Bone marrow smear.
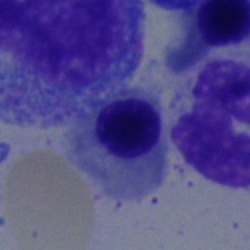 Impression — nucleated red blood cell.